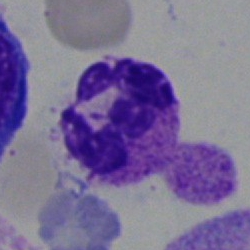 Q: What is shown here?
A: It is a neutrophil (segmented).